Bone marrow aspirate smear.
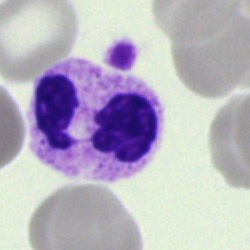
Morphological class — segmented neutrophil.